Bone marrow smear.
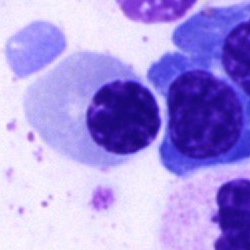

Specimen: bone marrow smear.
Classification: erythroblast.